Bone marrow aspirate smear — 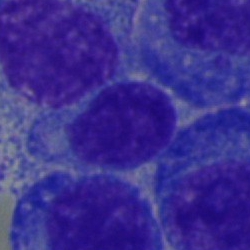
Cell at the center identified as a plasmacyte.